Bone marrow aspirate smear. 250×250. Brightfield, 40× oil-immersion objective:
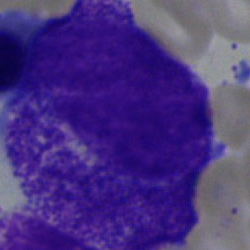

Cell type: progranulocyte.